Bone marrow smear.
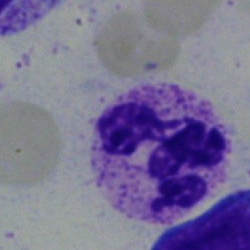 Specimen: bone marrow smear.
Classification: polymorphonuclear neutrophil.
Lineage: myeloid.